Bone marrow aspirate smear — 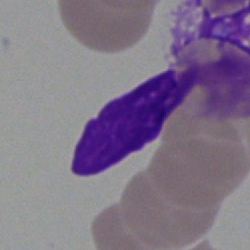Q: What is shown here?
A: Artifact.